Image size 400×400; peripheral blood smear — 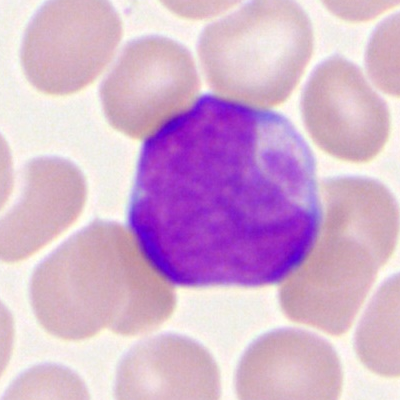 Showing a myeloblast.